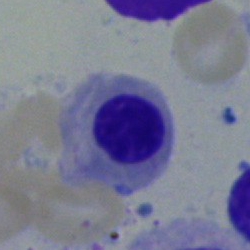

A nucleated red cell.